Bone marrow smear. 40× objective, oil immersion — 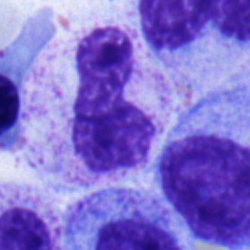
A stab cell.